Bone marrow smear. 250 by 250 pixels:
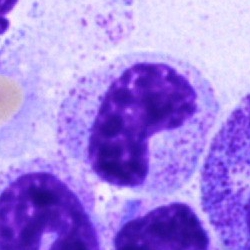 The cell type is band-form neutrophil.